Peripheral blood smear — 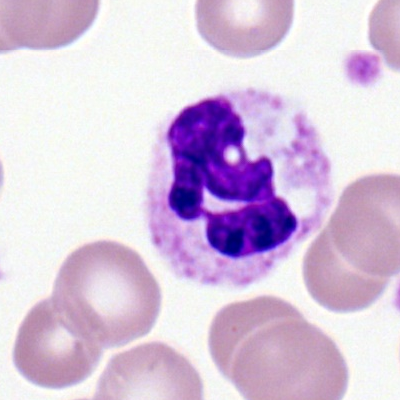{"cell_type": "neutrophil (segmented)", "lineage": "myeloid"}